Bone marrow aspirate smear.
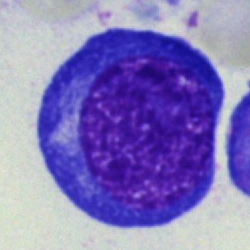

Showing a normoblast.